Single-cell crop; May-Grünwald-Giemsa/Pappenheim stain; bone marrow aspirate smear:
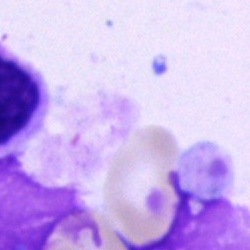 Morphology — artifact.